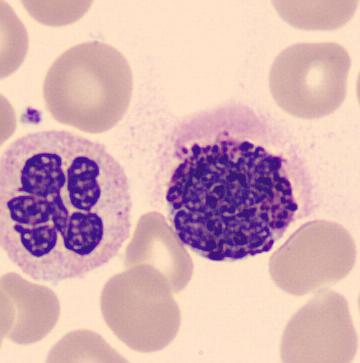Peripheral blood smear. Imaged on a CellaVision DM96 analyser.

A basophil.